Bone marrow smear
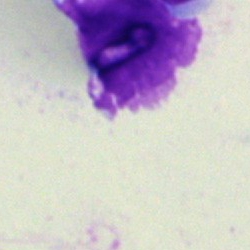

Specimen: bone marrow smear.
Cell type: artefact.